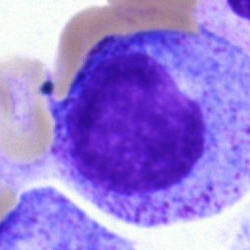

{"cell_type": "promyelocyte"}